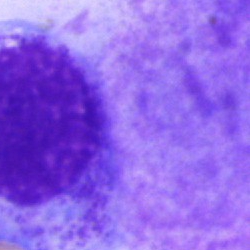Bone marrow smear showing an artifact.